Bone marrow smear; 250×250 px:
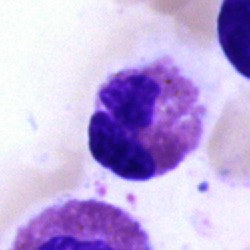

Cell = eosinophil.